May-Grünwald-Giemsa stain; 250×250; bone marrow aspirate smear.
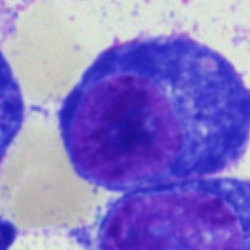 Impression — plasmacyte.